Bone marrow aspirate smear — 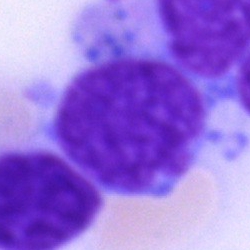

Q: What is shown here?
A: Artefact.